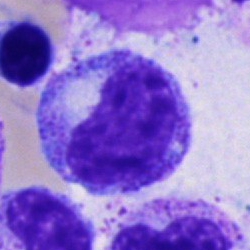 A progranulocyte on a bone marrow smear.